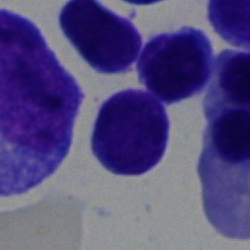Q: What is shown here?
A: It is a lymphocyte.